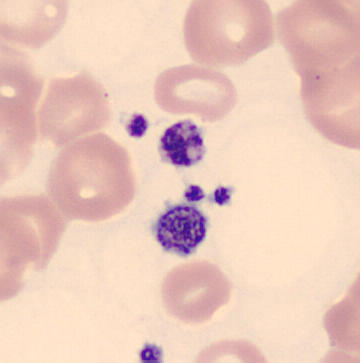 Q: What is this?
A: This is a platelet.
Preparation: Peripheral blood film.